Bone marrow aspirate smear — 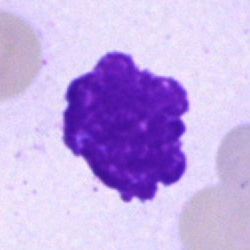
Cell type = artifact.